Cell of interest centered in the field; bone marrow aspirate smear — 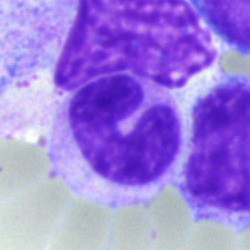The morphological class is band-form neutrophil.